Bone marrow aspirate smear · image size 250×250 — 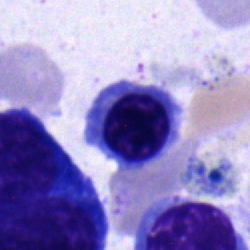

Classification: normoblast.